Bone marrow aspirate smear
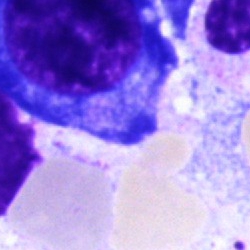

Impression → nucleated red cell.